40× objective, oil immersion; bone marrow aspirate smear:
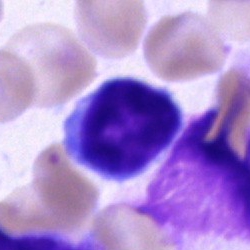

The cell shown is a lymphocyte.